Bone marrow aspirate smear:
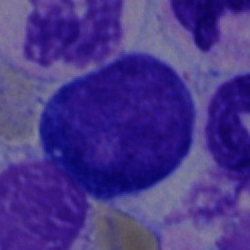 {"cell_type": "proerythroblast", "lineage": "erythroid"}